Bone marrow aspirate smear.
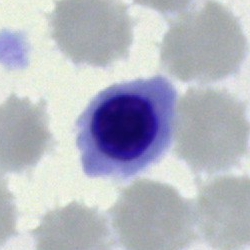 Showing a nucleated red cell.